40× oil immersion · bone marrow smear
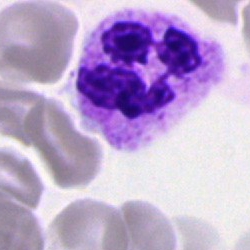
The cell type is neutrophil (segmented).